Bone marrow aspirate smear: 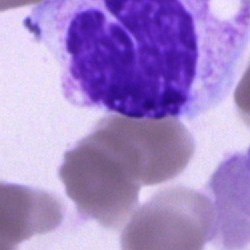 Morphological class — polymorphonuclear neutrophil.